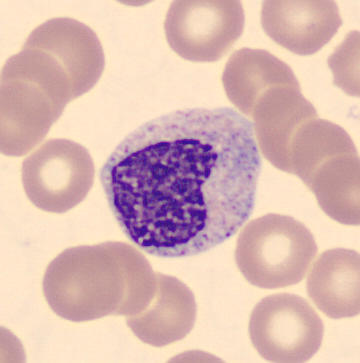
Q: What type of cell is this?
A: This is a metamyelocyte. Preparation: Peripheral blood smear.